Bone marrow smear: 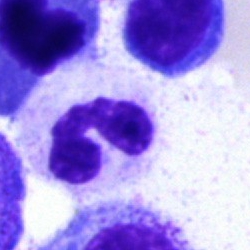

Q: What is shown here?
A: A polymorphonuclear neutrophil.